Bone marrow aspirate smear — 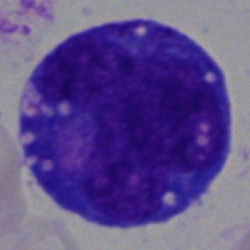 The classification is blast cell.